Bone marrow aspirate smear.
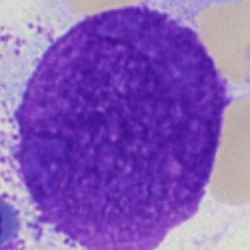 Q: What is shown here?
A: It is an artifact.